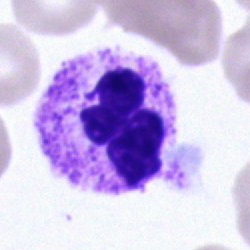This is a segmented neutrophil.